Bone marrow aspirate smear: 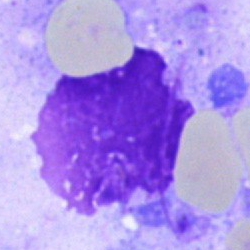 Artifact.